Peripheral blood film; 400 by 400 pixels.
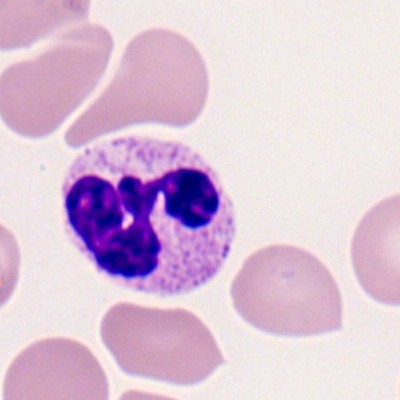
Morphological class — polymorphonuclear neutrophil.